Bone marrow aspirate smear · brightfield microscopy, 40× oil immersion.
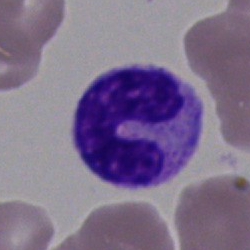Classification = band-form neutrophil.